Bone marrow smear
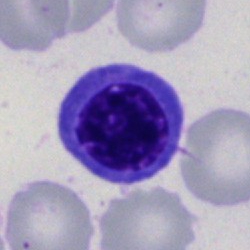

Cell: normoblast.